Bone marrow aspirate smear:
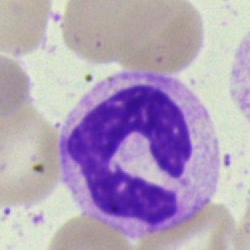
Specimen: bone marrow aspirate smear.
Classification: neutrophil (band).